Bone marrow smear
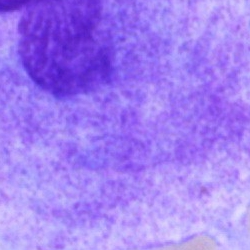An artefact.